40× objective, oil immersion · bone marrow aspirate smear · Pappenheim-stained.
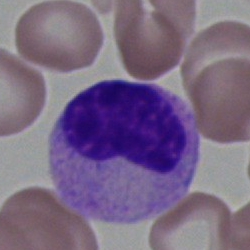

The cell is metamyelocyte.